40× objective, oil immersion · bone marrow smear
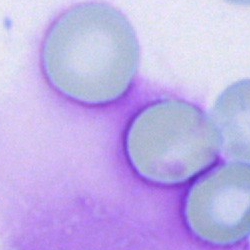
Artifact.